Bone marrow aspirate smear: 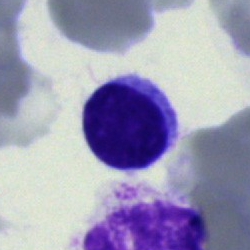 The morphological class is lymphocyte.